Bone marrow aspirate smear. 250×250. Pappenheim-stained.
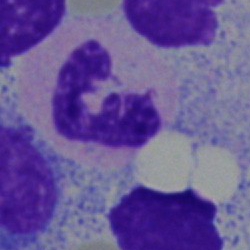
Classification: neutrophil (segmented).